Bone marrow aspirate smear: 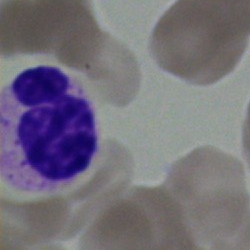Cell at the center identified as a polymorphonuclear neutrophil.